Peripheral blood smear.
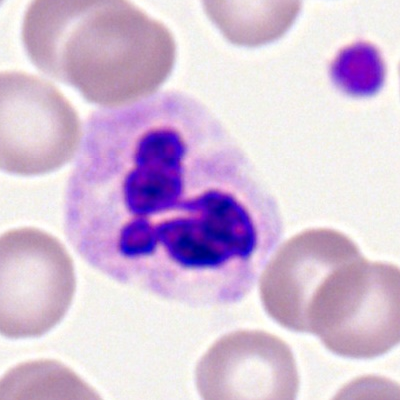

The cell shown is a neutrophil (segmented).